Peripheral blood film: 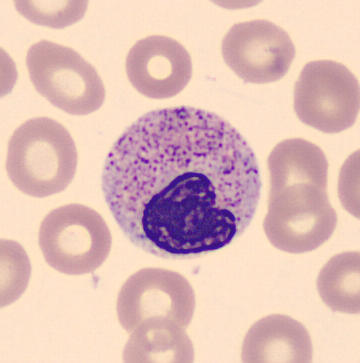 This is a metamyelocyte.